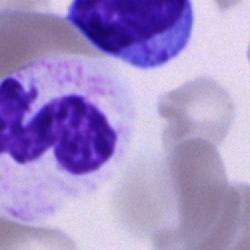 Classification — unidentifiable cell.